Bone marrow smear:
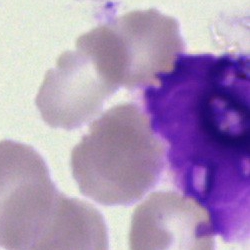

Showing an artefact.